May-Grünwald-Giemsa stain. Bone marrow smear: 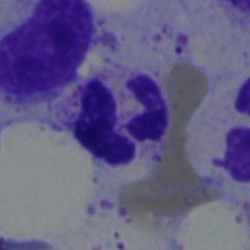
Q: What cell is this?
A: Neutrophil (segmented).